Bone marrow aspirate smear; 40× objective, oil immersion
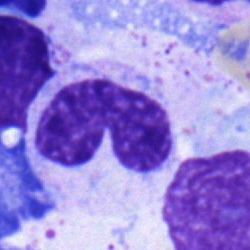
Morphology consistent with a stab cell.